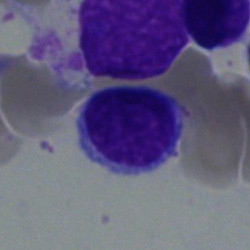
Bone marrow aspirate smear, cell at the center — lymphocyte.